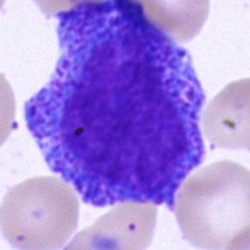
Q: Identify the cell.
A: It is a promyelocyte.